May-Grünwald-Giemsa stain; single-cell crop; bone marrow aspirate smear — 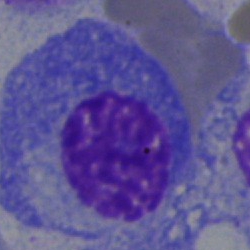
Q: What type of cell is this?
A: It is a plasma cell.